Bone marrow smear:
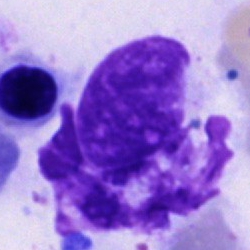 {"cell_type": "artifact"}